Peripheral blood film:
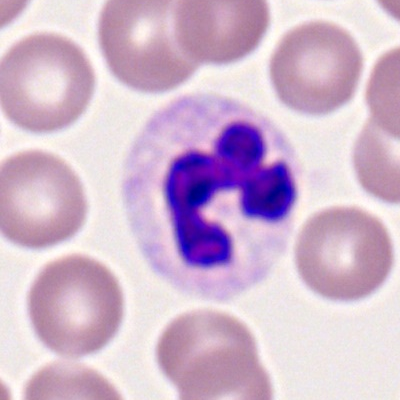

Q: What type of cell is this?
A: It is a segmented neutrophil.